Peripheral blood film
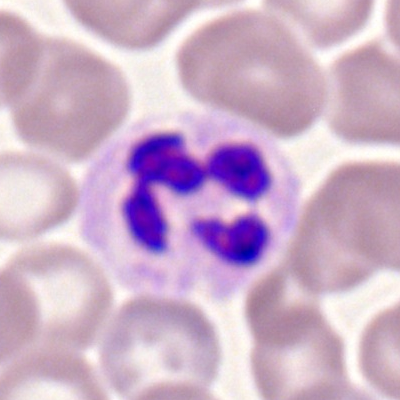 Classification = segmented neutrophil.